Bone marrow smear — 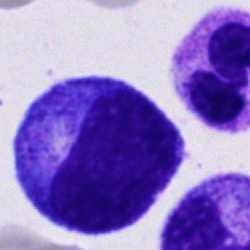

Specimen: bone marrow smear.
Cell: promyelocyte.
Lineage: myeloid.